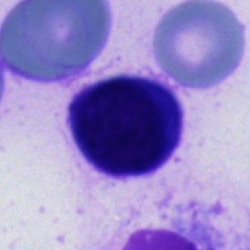

An unidentifiable cell.